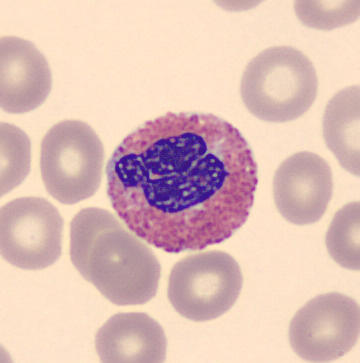Eosinophil.
Acquisition: Peripheral blood film.